Brightfield microscopy, 40× oil immersion. Bone marrow aspirate smear. 250 by 250 pixels:
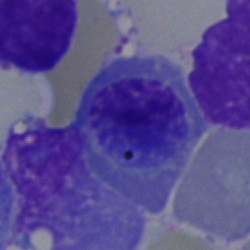
Morphological class — normoblast.